Peripheral blood smear.
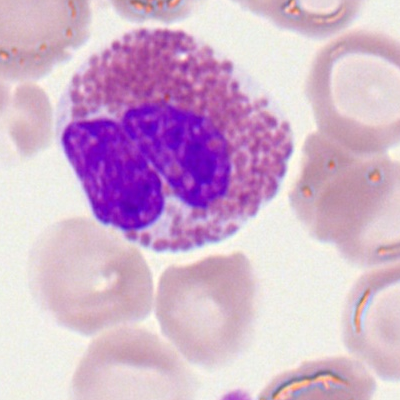 Cell = eosinophilic granulocyte.